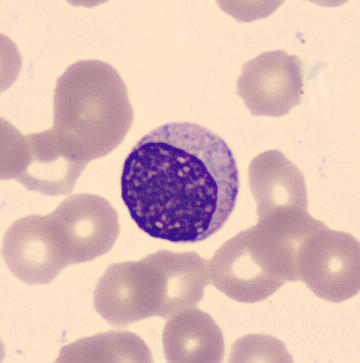Peripheral blood smear.
Cell = myelocyte.